40× oil immersion; bone marrow smear: 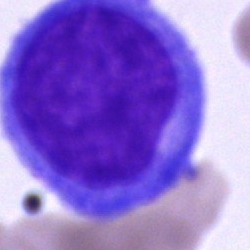Blast.